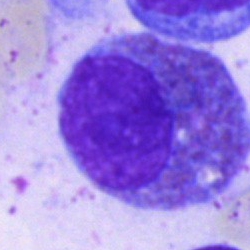

Impression — eosinophilic granulocyte.